Bone marrow smear.
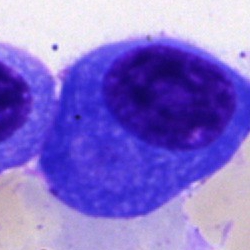
A plasma cell.